Cell of interest centered in the field; bone marrow smear; 40× oil immersion:
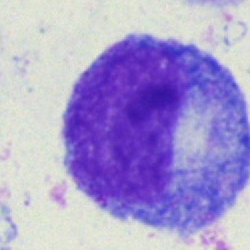 This is a promyelocyte.